Bone marrow smear; May-Grünwald-Giemsa/Pappenheim stain:
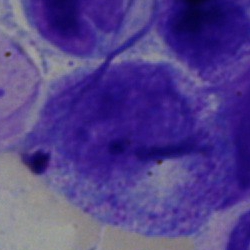
Cell — myelocyte.